Bone marrow aspirate smear
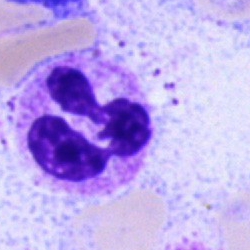
{"cell_type": "polymorphonuclear neutrophil", "lineage": "myeloid"}